Bone marrow aspirate smear; brightfield microscopy, 40× oil immersion:
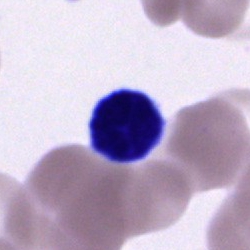

This is an unidentifiable cell.